Bone marrow smear.
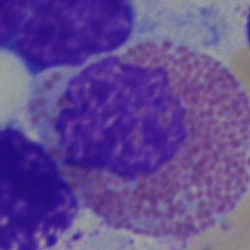
Classification: eosinophilic granulocyte.